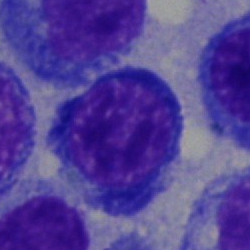 The cell is normoblast.